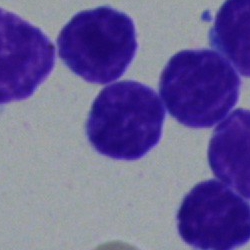Specimen: bone marrow smear.
Morphological class: lymphocyte.
Lineage: lymphoid.